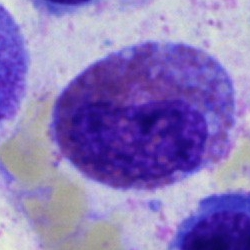 Classification — eosinophil.